Peripheral blood film:
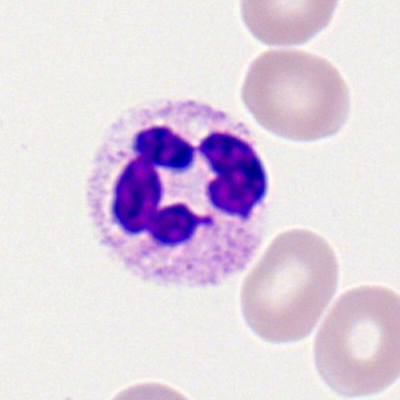{"cell_type": "polymorphonuclear neutrophil", "lineage": "myeloid"}